MGG-stained. Bone marrow smear
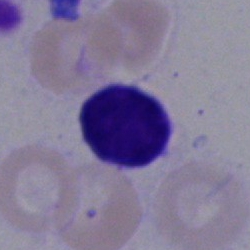Morphological class — lymphocyte.